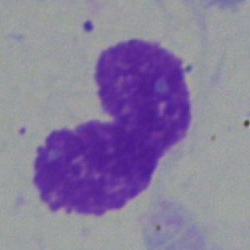Artifact.